Field centered on one cell · bone marrow aspirate smear:
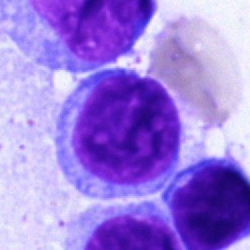 Q: Identify the cell.
A: This is a lymphocyte.